Bone marrow smear: 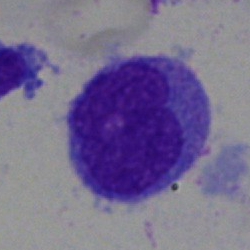

The morphological class is blast.